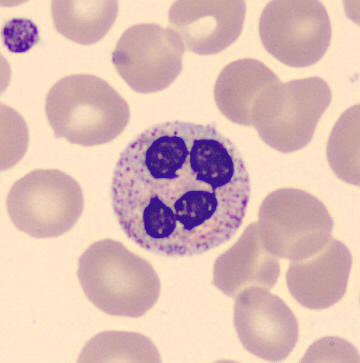

Specimen: peripheral blood smear.
Classification: polymorphonuclear neutrophil.
Image: Single-cell crop.